Bone marrow aspirate smear.
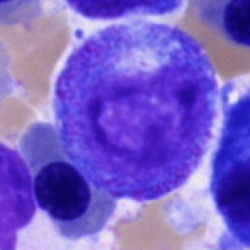
Q: Identify the cell.
A: It is a progranulocyte.